Pappenheim-stained; bone marrow aspirate smear — 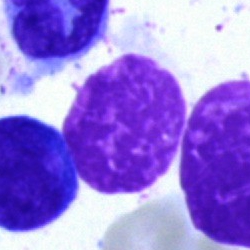Morphology — artefact.